Bone marrow aspirate smear.
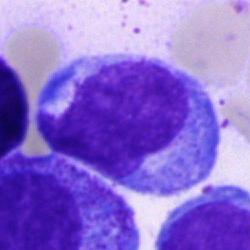Specimen: bone marrow smear.
Cell type: blast.